Field centered on one cell. Bone marrow aspirate smear
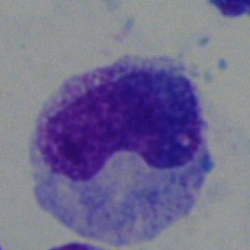

Cell type: monocyte.